Cell of interest centered in the field · bone marrow aspirate smear: 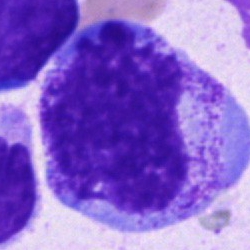

Cell — promyelocyte.